Bone marrow smear: 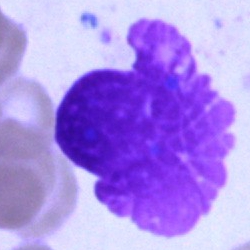

The cell shown is an artifact.